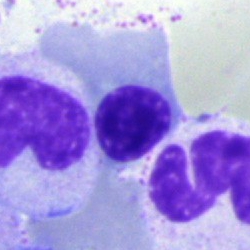

A normoblast.